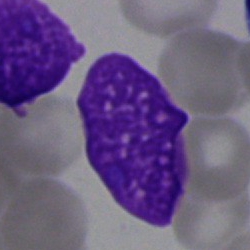 Q: What is shown here?
A: Artefact.